Cell of interest centered in the field · bone marrow smear · Pappenheim-stained:
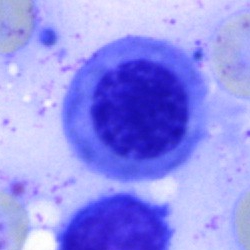
{"cell_type": "nucleated red blood cell", "lineage": "erythroid"}